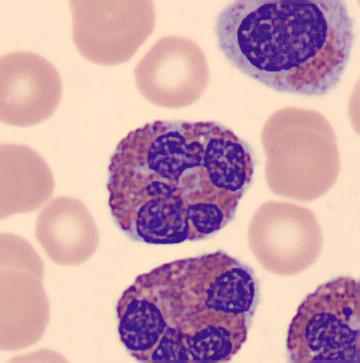 Peripheral blood smear. MGG-stained. 360×363.
Morphological class — eosinophil.